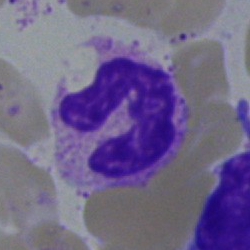Bone marrow aspirate smear, cell at the center — polymorphonuclear neutrophil.